Pappenheim-stained. Bone marrow smear.
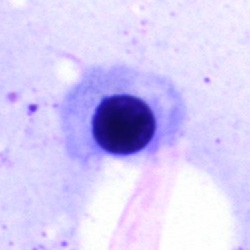

This is an erythroblast.